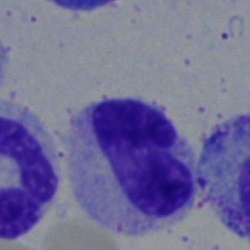 Q: Identify the cell.
A: A band-form neutrophil.